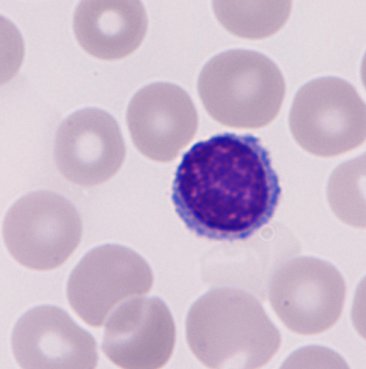Image: Peripheral blood smear.
The cell type is lymphocyte.